Image size 250×250. Bone marrow smear:
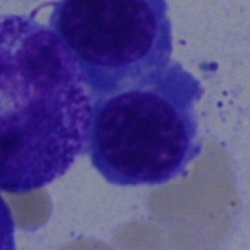A nucleated red cell.